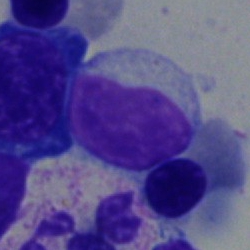 Bone marrow aspirate smear, cell at the center — erythroblast.